40× objective, oil immersion · bone marrow smear.
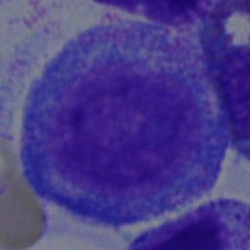

Q: What type of cell is this?
A: It is a progranulocyte.